Bone marrow smear — 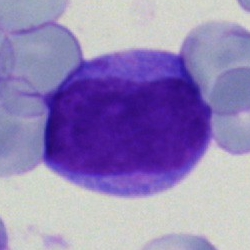

Morphology consistent with a blast.